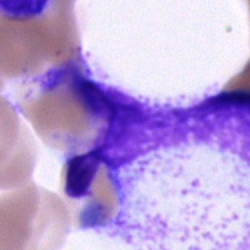 Classification: unidentifiable cell.